250×250. Bone marrow aspirate smear:
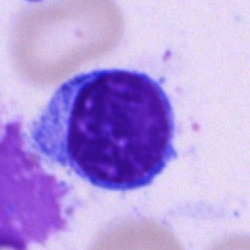

The cell is lymphocyte.